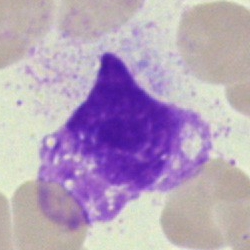

Cell — artifact.